Bone marrow smear: 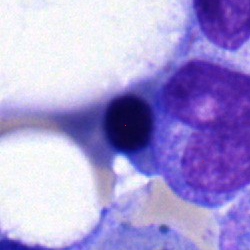Specimen: bone marrow smear.
Cell type: normoblast.